Peripheral blood film: 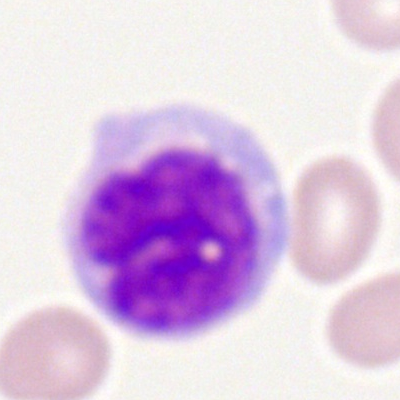Showing a monocyte.